250×250. Bone marrow smear — 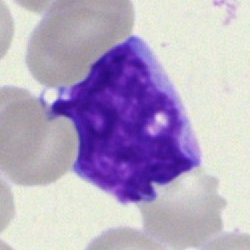 Q: What is the morphological classification of this cell?
A: This is a blast.